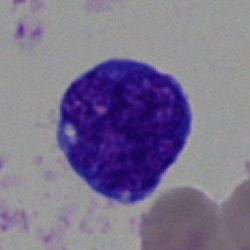

Blast.